Peripheral blood smear.
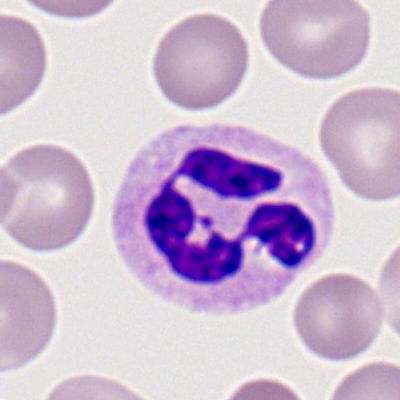 Specimen: peripheral blood smear.
Cell type: segmented neutrophil.
Lineage: myeloid.